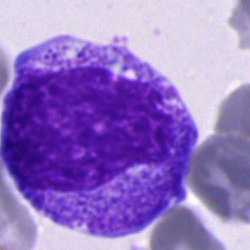

Showing a progranulocyte.